Bone marrow aspirate smear; brightfield microscopy, 40× oil immersion
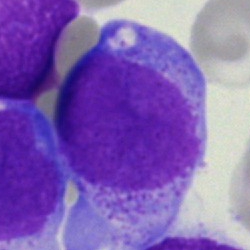

The cell is blast.